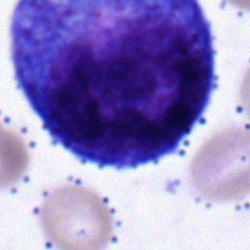

Morphology — promyelocyte.